Single-cell crop · bone marrow aspirate smear — 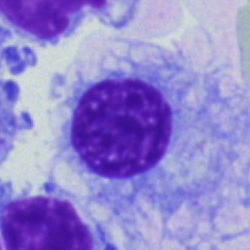

Q: What is shown here?
A: It is a plasmacyte.